Bone marrow smear.
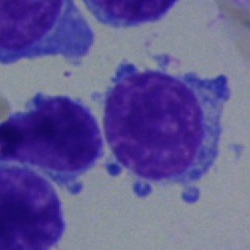
Morphological class — lymphocyte.